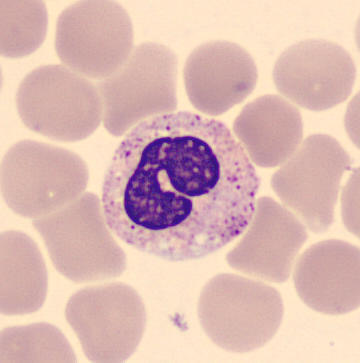
The classification is neutrophil (band).

Preparation: Peripheral blood film.